May-Grünwald-Giemsa/Pappenheim stain; bone marrow aspirate smear: 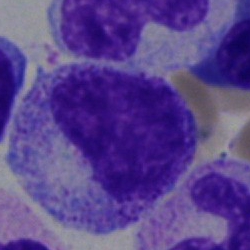

Showing a metamyelocyte.